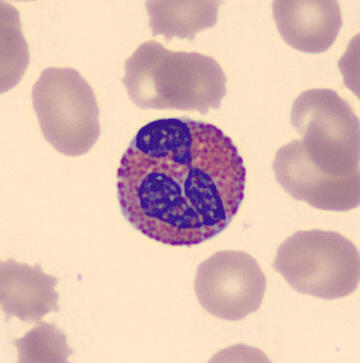
The cell shown is an eosinophilic granulocyte.
Peripheral blood film; field centered on one cell.